Bone marrow smear.
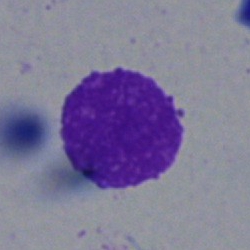

Q: What is shown here?
A: It is an artefact.